Bone marrow aspirate smear
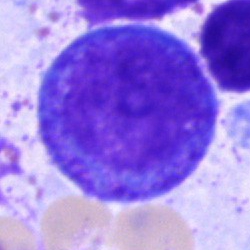

The cell shown is a promyelocyte.